Bone marrow aspirate smear; field centered on one cell: 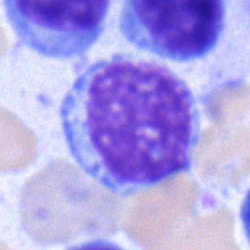Classification = lymphocyte.